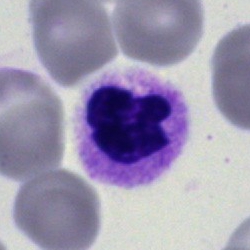
Morphological class: polymorphonuclear neutrophil.